Bone marrow aspirate smear — 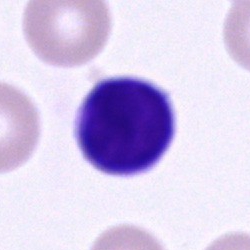
This is a lymphocyte.